Peripheral blood smear. Romanowsky-type stain: 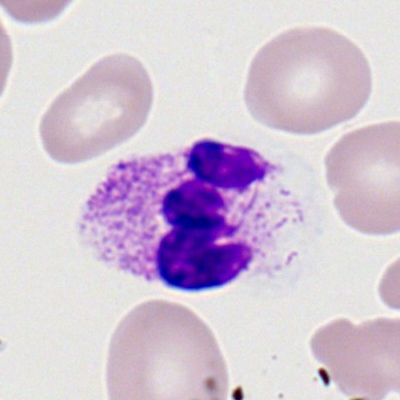The classification is segmented neutrophil.